Bone marrow aspirate smear.
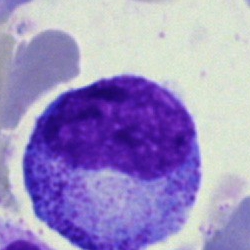 The cell shown is a promyelocyte.